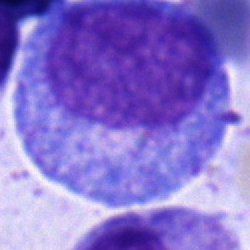The cell shown is a promyelocyte.